Bone marrow aspirate smear · brightfield microscopy, 40× oil immersion.
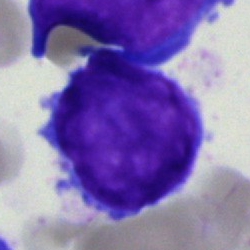

Specimen: bone marrow aspirate smear.
Morphological class: cell not matching the other categories.